Bone marrow smear · Pappenheim-stained · 250×250 px.
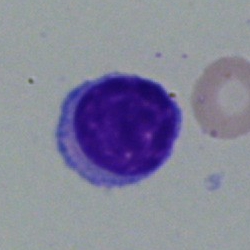

The cell shown is a lymphocyte.